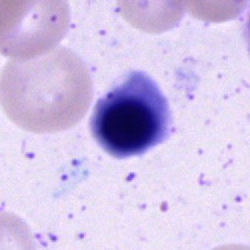 Q: Identify the cell.
A: An erythroblast.